400×400 · peripheral blood film.
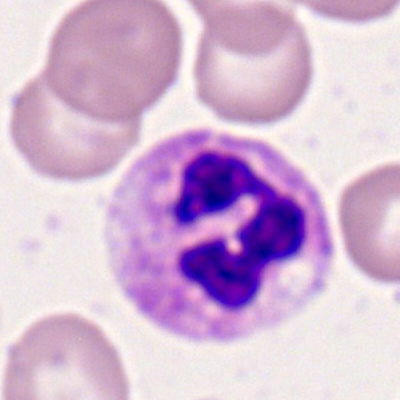
Q: What is shown here?
A: A neutrophil (segmented).